Brightfield microscopy, 40× oil immersion; bone marrow aspirate smear:
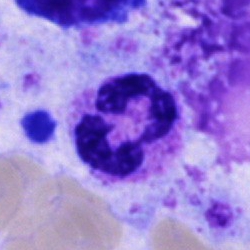 Impression → segmented neutrophil.